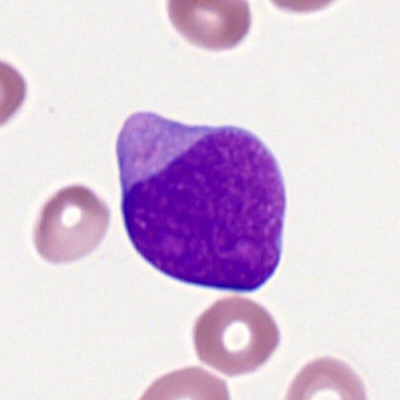

Morphology → myeloid blast.